Bone marrow smear: 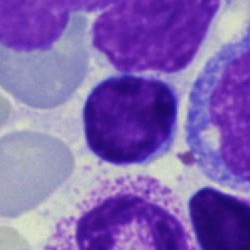

Showing a lymphocyte.